Bone marrow smear.
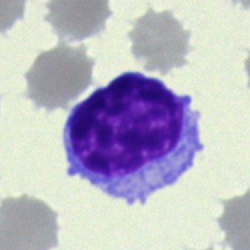
Cell: lymphocyte.